Bone marrow aspirate smear.
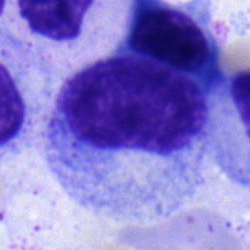

Cell type: metamyelocyte.